Bone marrow smear.
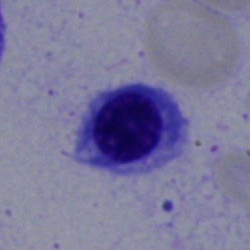Q: What cell is this?
A: It is an erythroblast.